Bone marrow smear · 40× objective, oil immersion: 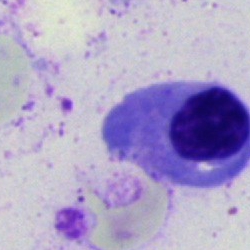Cell: nucleated red cell.